Image size 250×250. Bone marrow smear
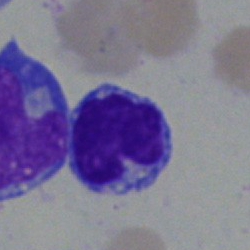

Morphological class: lymphocyte.